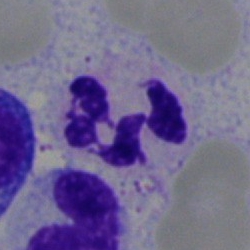

Single-cell crop from a bone marrow smear: polymorphonuclear neutrophil.